Bone marrow smear: 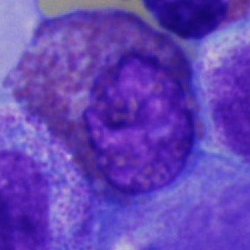The cell shown is an eosinophil.